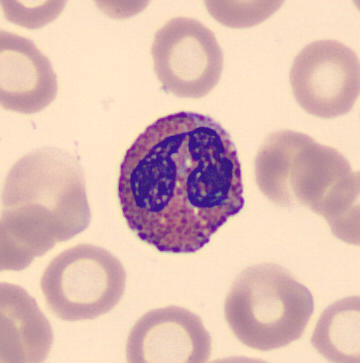Image: May Grünwald-Giemsa stain · peripheral blood smear.

The morphological class is eosinophil.